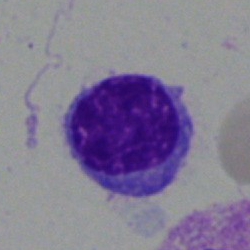

Morphological class: lymphocyte.